Peripheral blood smear; image size 400×400:
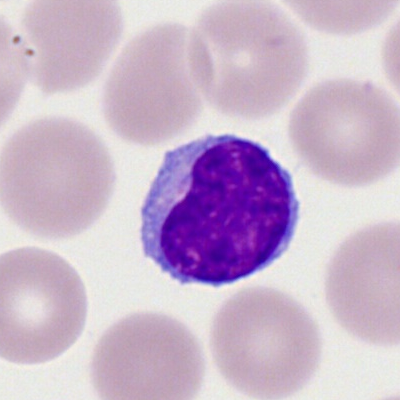
Specimen: peripheral blood smear.
Cell: lymphocyte.